Bone marrow smear · cell of interest centered in the field · May-Grünwald-Giemsa stain — 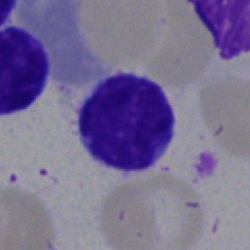Lymphocyte.